Bone marrow aspirate smear: 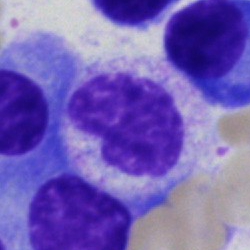Cell at the center identified as a metamyelocyte.